Bone marrow smear
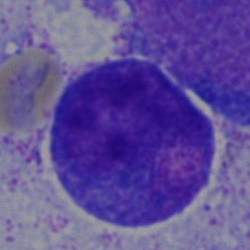

Morphology — promyelocyte.